Field centered on one cell · bone marrow smear — 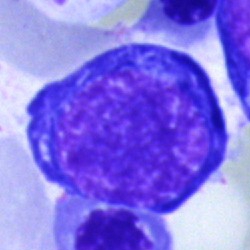 Nucleated red blood cell.